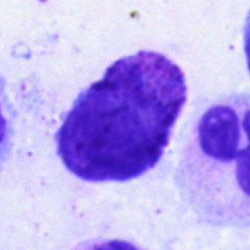 This is a basophil.